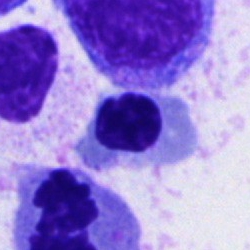
Specimen: bone marrow smear.
Cell: nucleated red blood cell.